Bone marrow aspirate smear: 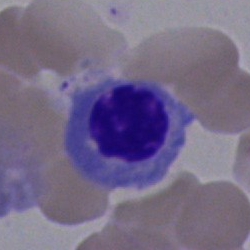Cell: nucleated red cell.